250 by 250 pixels. Bone marrow aspirate smear. Pappenheim-stained:
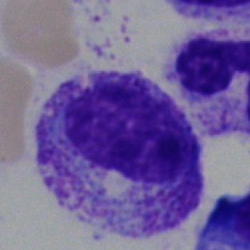 Morphology consistent with a metamyelocyte.